MGG-stained. Bone marrow smear. 40× oil immersion:
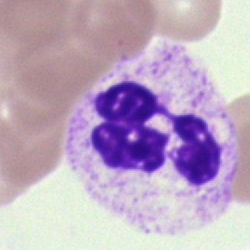The cell type is polymorphonuclear neutrophil.